Bone marrow aspirate smear. 250×250:
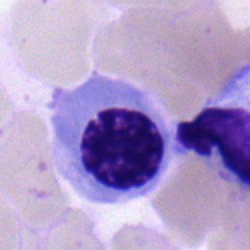

Nucleated red cell.